Bone marrow aspirate smear.
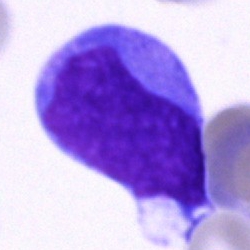This is a blast cell.